Single-cell crop; peripheral blood smear; Romanowsky-type stain.
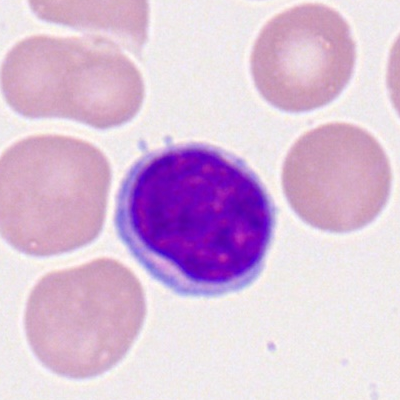
Q: What cell is this?
A: Typical lymphocyte.